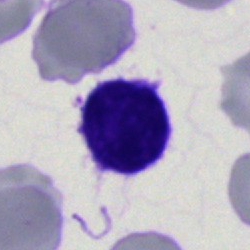
Classification: lymphocyte.